Bone marrow smear:
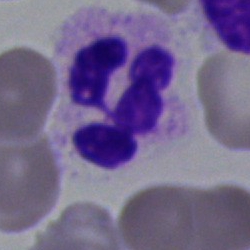Q: Which cell type is shown here?
A: Segmented neutrophil.